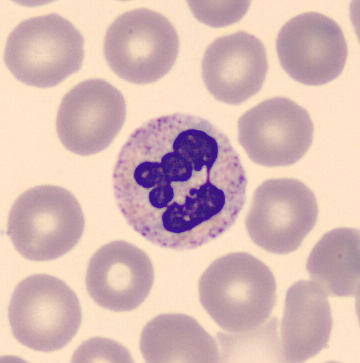
Peripheral blood film; May Grünwald-Giemsa stain.
Morphology consistent with a neutrophil (segmented).